Bone marrow smear.
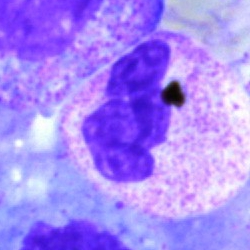

Segmented neutrophil.